Bone marrow smear.
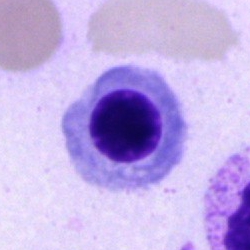 Morphology consistent with a normoblast.